Peripheral blood film:
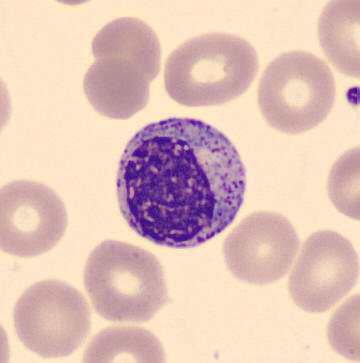Identified as a myelocyte.